Bone marrow aspirate smear:
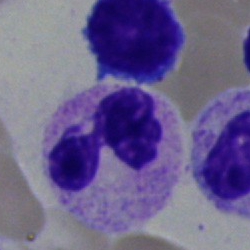
Specimen: bone marrow aspirate smear.
Classification: segmented neutrophil.
Lineage: myeloid.